Peripheral blood smear — 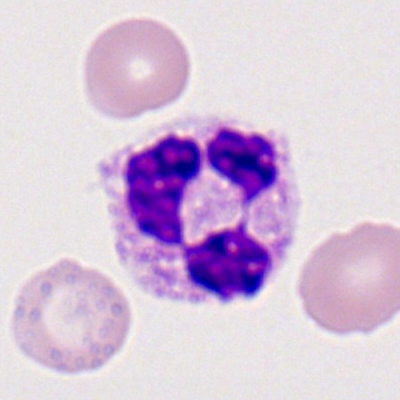 Morphology → polymorphonuclear neutrophil.